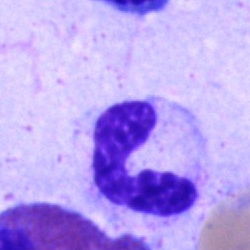
The morphological class is band neutrophil.